Peripheral blood film
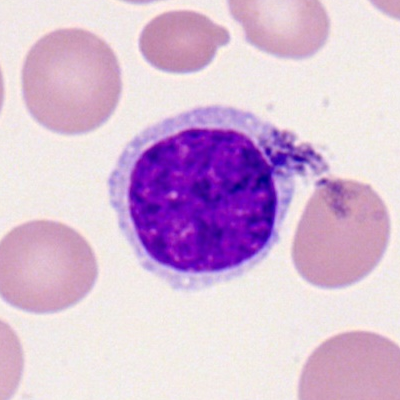 Specimen: peripheral blood smear.
Classification: lymphocyte.
Lineage: lymphoid.